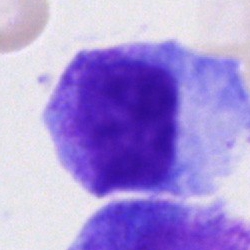{"cell_type": "promyelocyte", "lineage": "myeloid"}